Cell of interest centered in the field. 40× oil immersion. Bone marrow smear
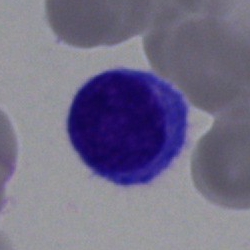 Q: What is the morphological classification of this cell?
A: This is a lymphocyte.